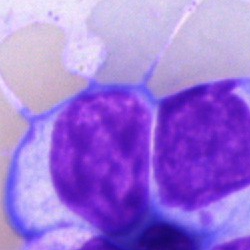

Q: Which cell type is shown here?
A: This is a lymphocyte.